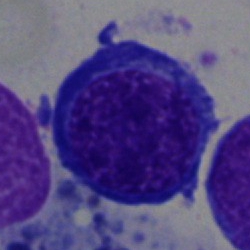
Q: What is shown here?
A: It is a nucleated red cell.